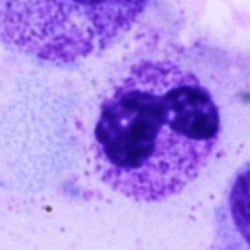

Q: Identify the cell.
A: A neutrophil (segmented).